Bone marrow aspirate smear.
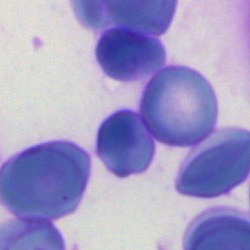

Morphological class: other cell type.